Image size 250×250. Bone marrow aspirate smear. Brightfield microscopy, 40× oil immersion — 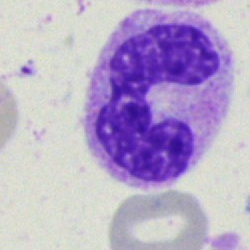

Morphology → segmented neutrophil.